MGG-stained · bone marrow smear · brightfield microscopy, 40× oil immersion.
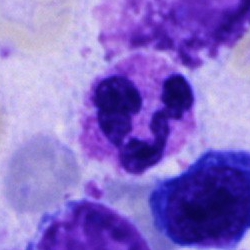

Cell — neutrophil (segmented).